Bone marrow smear.
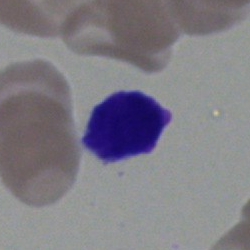Specimen: bone marrow smear.
Cell type: hairy cell.
Lineage: lymphoid.